250×250 px; bone marrow smear: 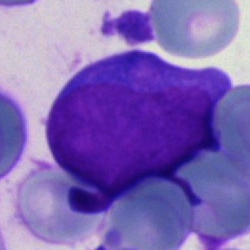

Showing a blast.